Peripheral blood smear · 100× objective, oil immersion · 400×400.
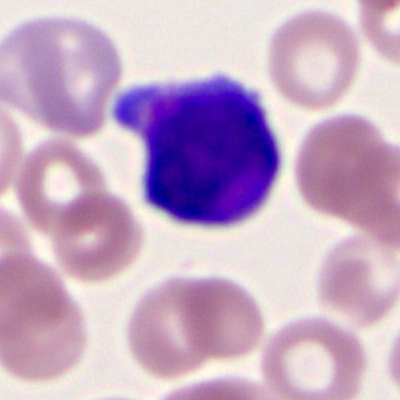Q: What type of cell is this?
A: This is a myeloid blast.